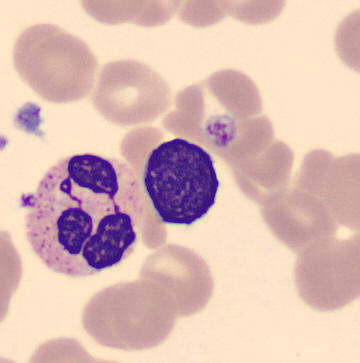

From a peripheral blood smear: a lymphocyte.